Bone marrow smear.
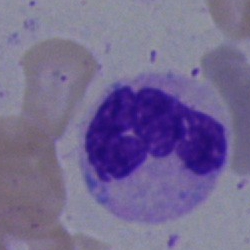 {"cell_type": "segmented neutrophil", "lineage": "myeloid"}